Brightfield, 40× oil-immersion objective. Bone marrow aspirate smear. Field centered on one cell — 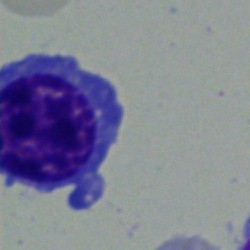
Classification — nucleated red cell.